Bone marrow aspirate smear — 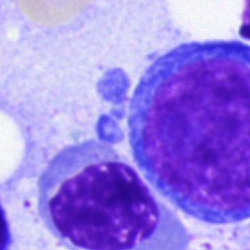 Morphology consistent with a blast cell.